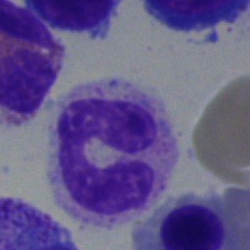 Specimen: bone marrow smear.
Cell type: band neutrophil.
Lineage: myeloid.